Bone marrow aspirate smear
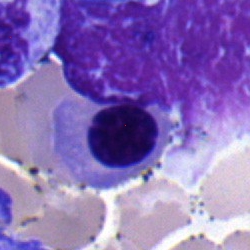 Morphology consistent with an erythroblast.